40× objective, oil immersion; bone marrow smear.
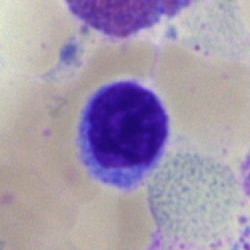
Morphology → lymphocyte.